Bone marrow aspirate smear
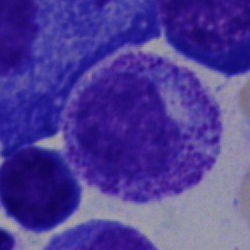The cell type is myelocyte.